Bone marrow smear: 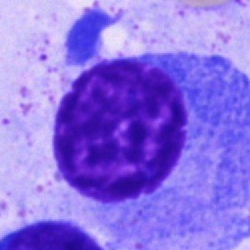

Showing a plasma cell.